250×250. Bone marrow smear
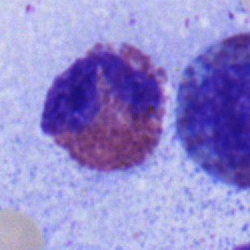Morphology — eosinophilic granulocyte.